Bone marrow smear; 40× objective, oil immersion:
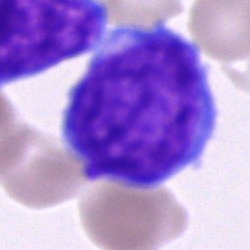

{"cell_type": "blast"}